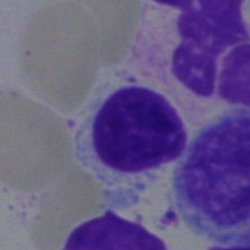 {"cell_type": "lymphocyte", "lineage": "lymphoid"}